Cropped around one cell; bone marrow smear: 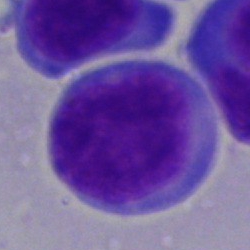
A blast cell.